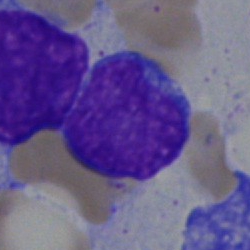
Classification: lymphocyte.